Bone marrow smear.
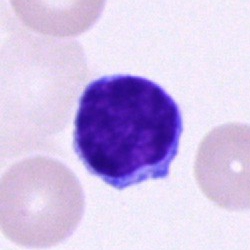 The classification is lymphocyte.